Bone marrow smear. Cropped around one cell:
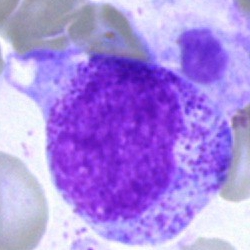 Q: What is shown here?
A: This is a myelocyte.